MGG-stained; bone marrow smear.
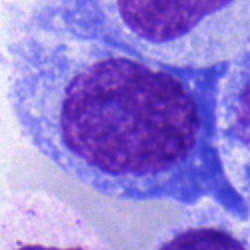
Q: Identify the cell.
A: It is a plasma cell.